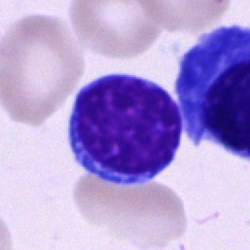Specimen: bone marrow aspirate smear.
Classification: lymphocyte.
Lineage: lymphoid.